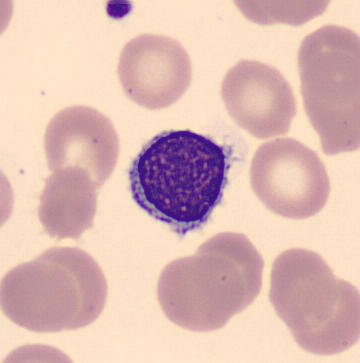
Impression → lymphocyte.